Bone marrow smear. 250×250:
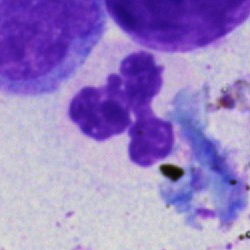Morphological class — segmented neutrophil.